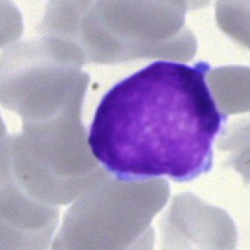

Morphology — lymphocyte.